Bone marrow aspirate smear
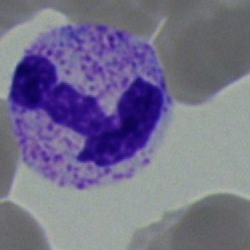

Cell type: neutrophil (segmented).